Image size 250×250; bone marrow aspirate smear.
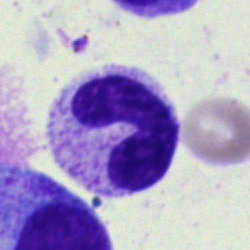Morphology — band-form neutrophil.